Bone marrow aspirate smear — 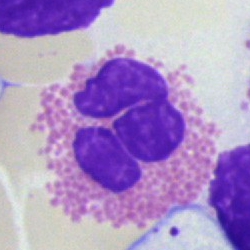 Cell: eosinophil.